Cell of interest centered in the field · image size 250×250 · bone marrow aspirate smear:
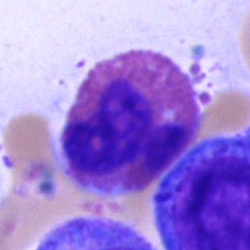

Morphology consistent with an eosinophil.